Bone marrow smear: 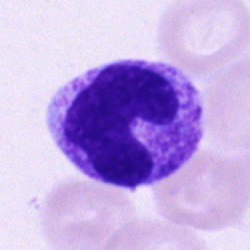 Cell: band neutrophil.